Bone marrow aspirate smear — 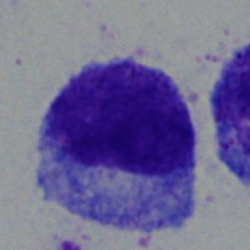 Showing a myelocyte.